May-Grünwald-Giemsa stain; bone marrow smear
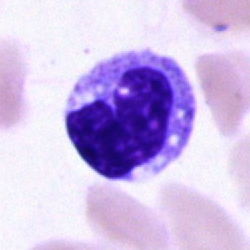 Specimen: bone marrow aspirate smear.
Morphological class: monocyte.
Lineage: myeloid.